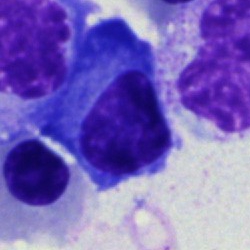
Cell — plasma cell.